Bone marrow smear; 40× oil immersion
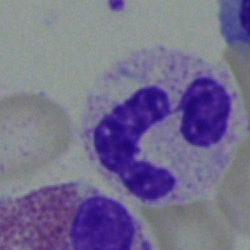 Cell — segmented neutrophil.